Bone marrow smear. Brightfield microscopy, 40× oil immersion. Cropped around one cell — 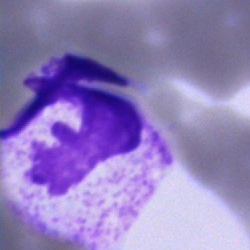
Morphological class = polymorphonuclear neutrophil.